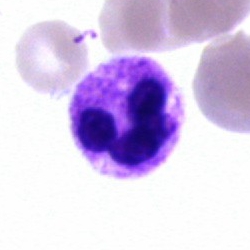 Bone marrow smear showing a neutrophil (segmented).